250×250 px · bone marrow smear.
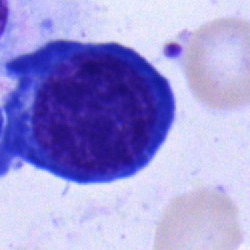Q: Identify the cell.
A: Normoblast.